Bone marrow aspirate smear; May-Grünwald-Giemsa/Pappenheim stain
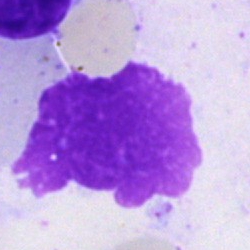

An artifact.